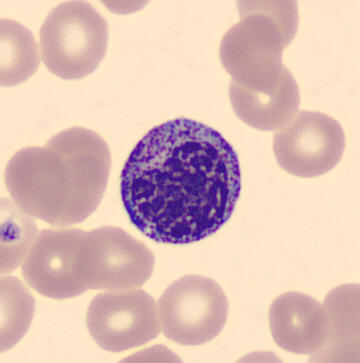 Single-cell crop from a peripheral blood smear: myelocyte.